Bone marrow aspirate smear
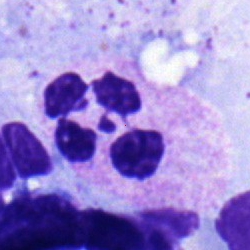 Cell at the center identified as a neutrophil (segmented).